Bone marrow aspirate smear. Field centered on one cell:
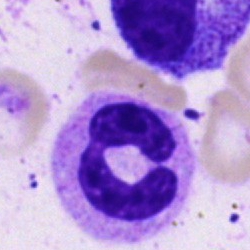 Cell = neutrophil (segmented).